Bone marrow aspirate smear: 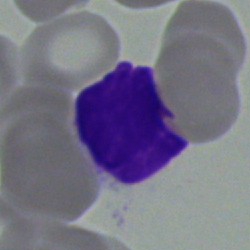
Q: What is shown here?
A: This is an artifact.